Peripheral blood film; Romanowsky stain:
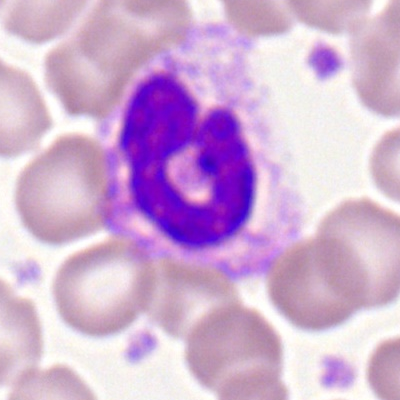

Band-form neutrophil.